Bone marrow smear: 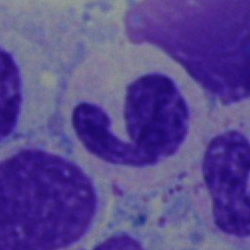

Impression → polymorphonuclear neutrophil.